40× oil immersion; bone marrow smear.
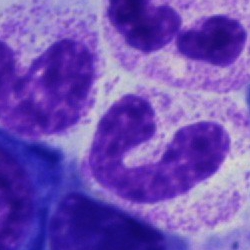

{"cell_type": "band-form neutrophil", "lineage": "myeloid"}